Peripheral blood film
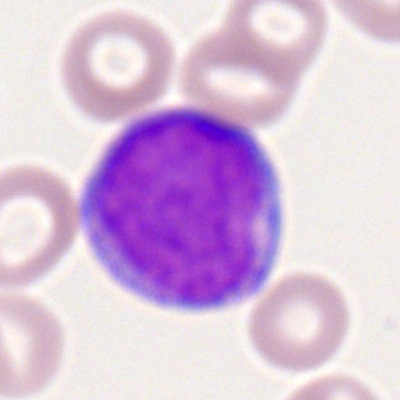
The classification is myeloblast.